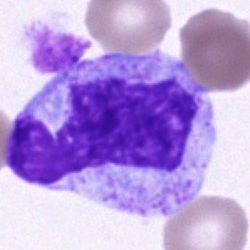

Morphology — polymorphonuclear neutrophil.